Pappenheim-stained; bone marrow smear; 250 by 250 pixels
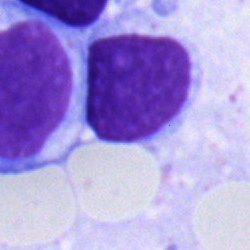 The cell shown is a lymphocyte.